Bone marrow aspirate smear.
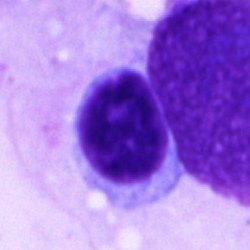

Showing a lymphocyte.